Bone marrow aspirate smear.
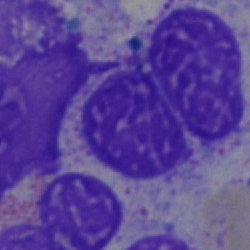The cell shown is an artifact.